Bone marrow smear.
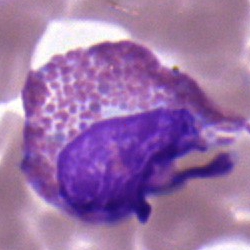
This is an eosinophilic granulocyte.